Peripheral blood film — 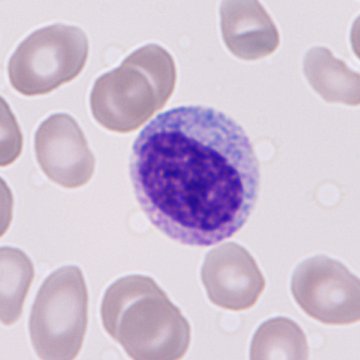
Impression → immature granulocyte (promyelocyte, myelocyte or metamyelocyte).